40× objective, oil immersion · bone marrow aspirate smear
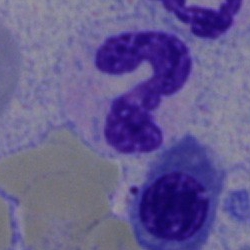
Q: What cell is this?
A: Neutrophil (segmented).